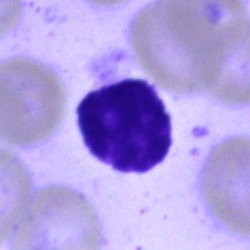
Q: Identify the cell.
A: This is a lymphocyte.